Peripheral blood smear: 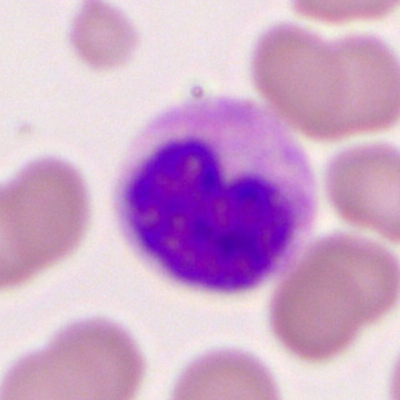
Band-form neutrophil.